Bone marrow aspirate smear; MGG-stained: 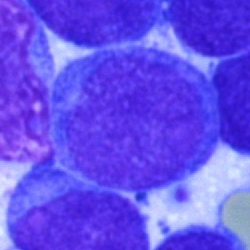 Blast cell.